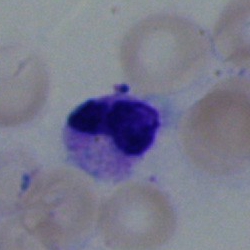

Q: What cell is this?
A: A band-form neutrophil.